Brightfield microscopy, 40× oil immersion; bone marrow aspirate smear; image size 250×250: 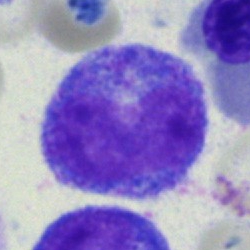

Morphological class: progranulocyte.